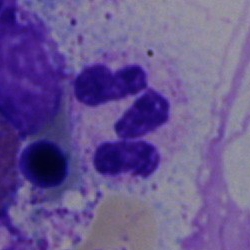A neutrophil (segmented).